400×400 · peripheral blood smear · 100× oil immersion: 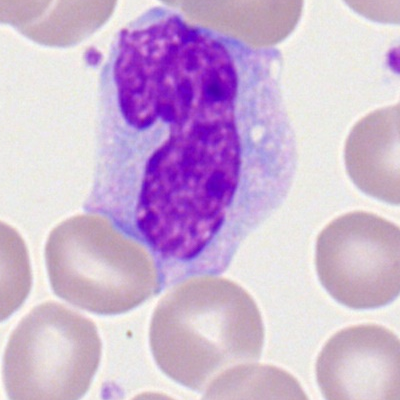

Specimen: peripheral blood smear.
Cell: monocyte.
Lineage: myeloid.